Brightfield microscopy, 40× oil immersion · May-Grünwald-Giemsa stain · bone marrow aspirate smear.
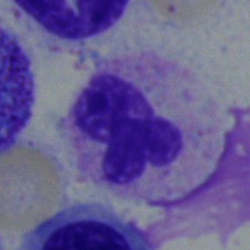
The cell type is neutrophil (segmented).